Bone marrow aspirate smear · May-Grünwald-Giemsa/Pappenheim stain.
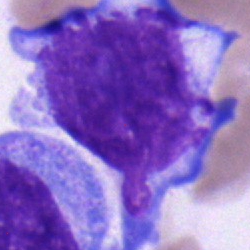Morphology — blast.